Bone marrow aspirate smear: 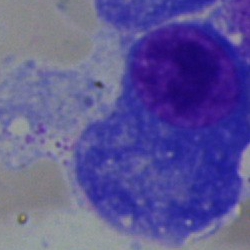

The morphological class is plasma cell.